Bone marrow smear — 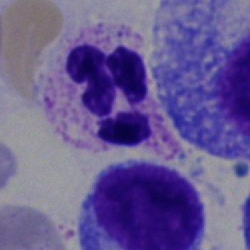Cell type = polymorphonuclear neutrophil.